Cell of interest centered in the field. 250 by 250 pixels. Bone marrow aspirate smear:
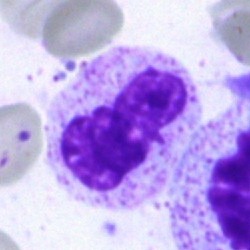

Cell at the center identified as a band neutrophil.